Bone marrow aspirate smear
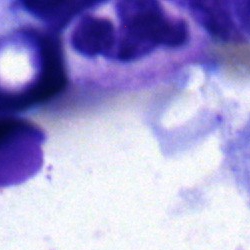 Showing a polymorphonuclear neutrophil.